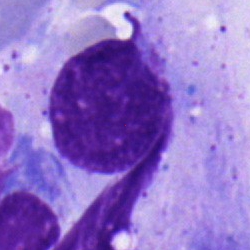
Cell: lymphocyte.